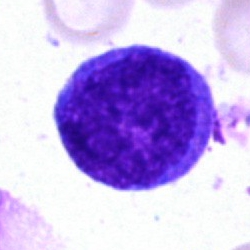 Morphological class: blast cell.